Bone marrow smear. Brightfield, 40× oil-immersion objective. Cell of interest centered in the field:
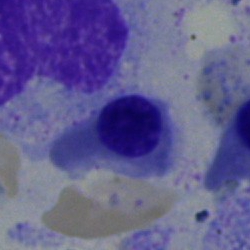
Morphological class = nucleated red blood cell.